Bone marrow aspirate smear:
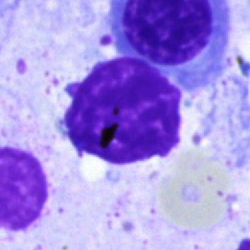Morphology consistent with an artifact.